Bone marrow smear
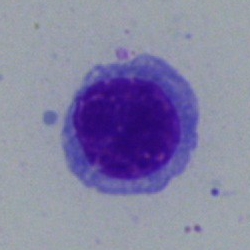
Q: What type of cell is this?
A: Normoblast.